Bone marrow smear
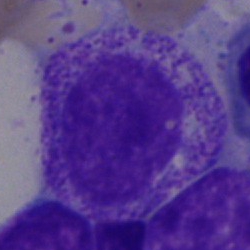 Cell at the center identified as a myelocyte.